Bone marrow aspirate smear · cropped around one cell
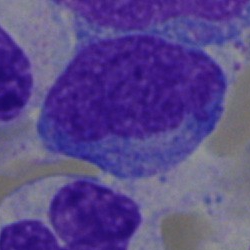
Blast cell.